M8 digital microscope (Precipoint), 100× oil immersion. Peripheral blood smear. Field centered on one cell: 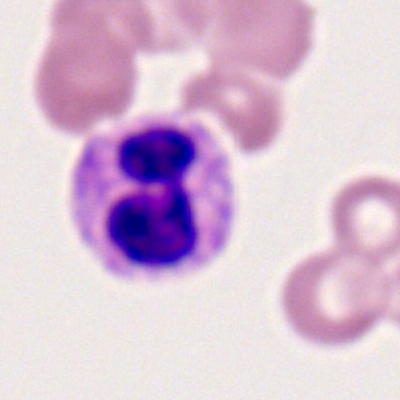Classification: neutrophil (segmented).